40× oil immersion · bone marrow aspirate smear · cell of interest centered in the field
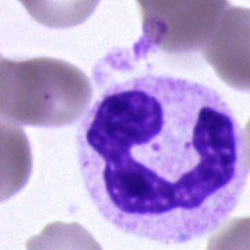 Showing a segmented neutrophil.